Bone marrow aspirate smear
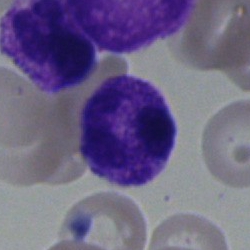Cell — neutrophil (segmented).